250×250 px. Pappenheim-stained. Bone marrow smear:
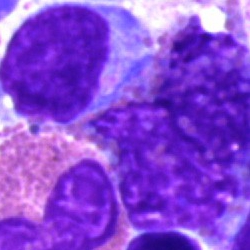 Classification = artifact.